Romanowsky-stained · peripheral blood smear · 400×400 — 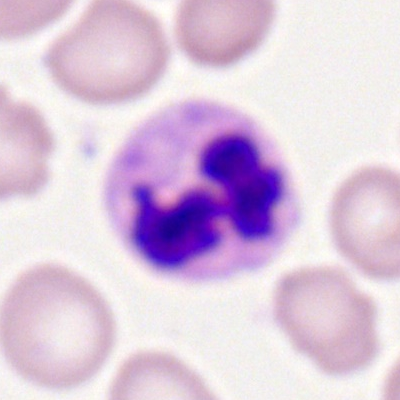
Specimen: peripheral blood smear.
Morphological class: polymorphonuclear neutrophil.